Bone marrow smear:
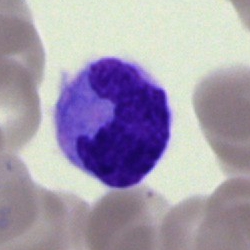 This is a monocyte.